Bone marrow smear; cell of interest centered in the field:
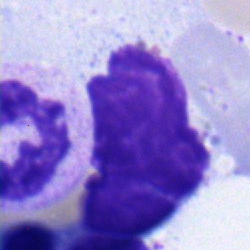 Cell type: segmented neutrophil.